Cell of interest centered in the field. Bone marrow smear. 40× oil immersion:
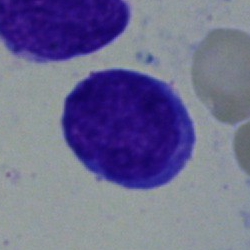Q: Which cell type is shown here?
A: It is a blast.